Bone marrow aspirate smear: 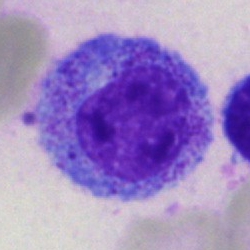 {"cell_type": "promyelocyte", "lineage": "myeloid"}